Bone marrow smear.
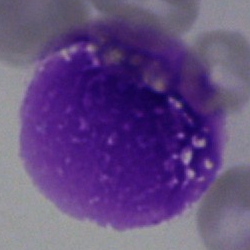 Cell — artifact.